Bone marrow aspirate smear
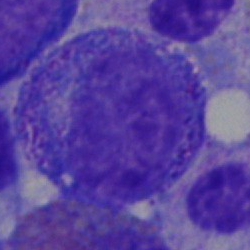
Cell at the center identified as a promyelocyte.